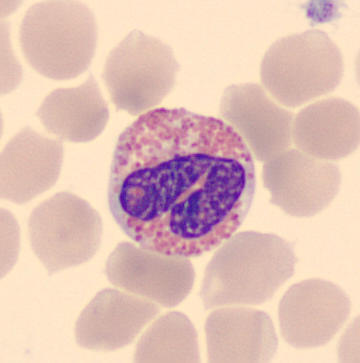

Peripheral blood smear.

Q: What is this?
A: This is an eosinophil.